Bone marrow smear
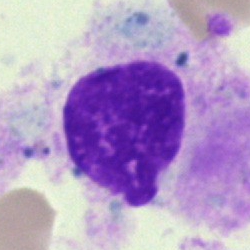

Showing an unidentifiable cell.